Bone marrow smear
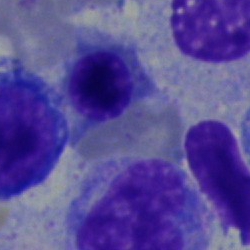 Morphological class: normoblast.